MGG-stained. Bone marrow smear:
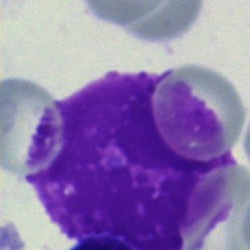

Specimen: bone marrow aspirate smear.
Morphological class: artefact.